Bone marrow smear. Image size 250×250 — 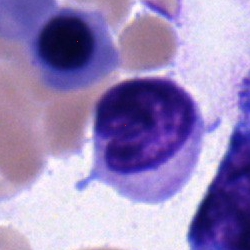

Band-form neutrophil.